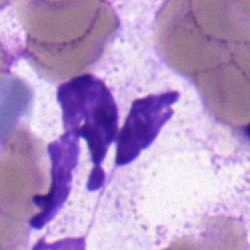Q: What cell is this?
A: This is a neutrophil (segmented).